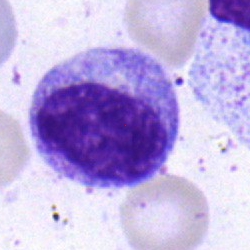

Q: What is the morphological classification of this cell?
A: It is a myelocyte.